Bone marrow smear; Pappenheim-stained: 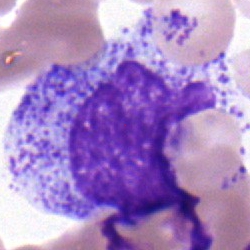 This is a myelocyte.